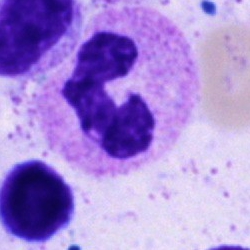Single-cell crop from a bone marrow smear: polymorphonuclear neutrophil.